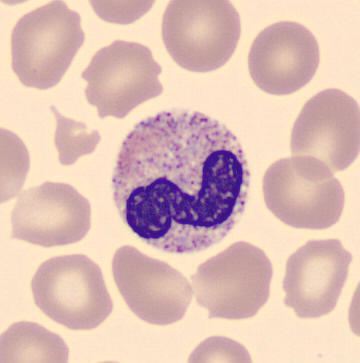

Acquisition: 360×363 px. Peripheral blood smear. Morphological class: stab cell.